Bone marrow smear. 250×250 px: 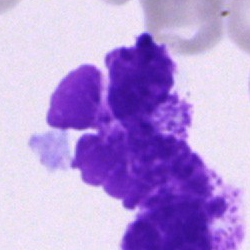
Morphological class = artifact.